Cropped around one cell · bone marrow aspirate smear · 40× objective, oil immersion:
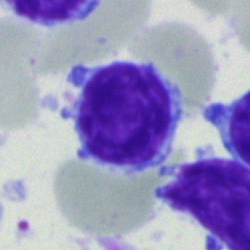

Impression → lymphocyte.